250×250 px. Bone marrow aspirate smear. Field centered on one cell:
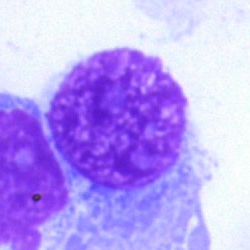 Cell type — artefact.